Bone marrow smear · MGG-stained · 40× oil immersion:
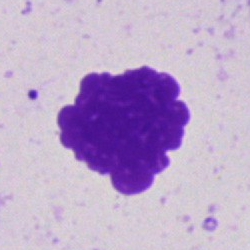 The cell shown is an artifact.